Bone marrow smear
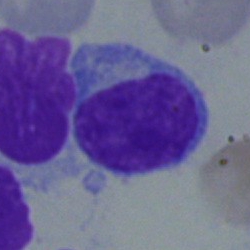
Q: What is the morphological classification of this cell?
A: A lymphocyte.